Bone marrow smear
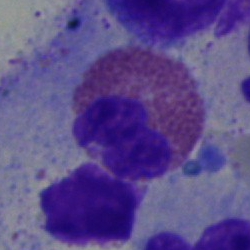 Specimen: bone marrow aspirate smear.
Morphological class: eosinophil.
Lineage: myeloid.